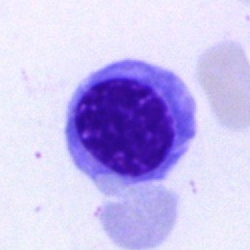Cell = normoblast.